Bone marrow smear: 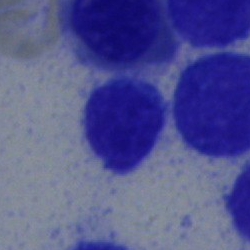
Cell type = lymphocyte.